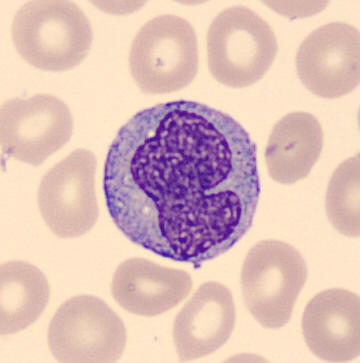

Q: Which cell type is shown here?
A: A monocyte.